40× oil immersion; bone marrow aspirate smear.
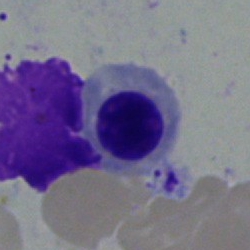

This is a nucleated red cell.